Bone marrow aspirate smear; single-cell crop — 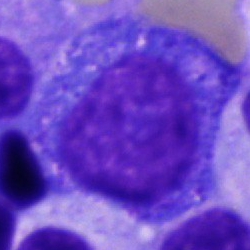

Morphological class = promyelocyte.